May-Grünwald-Giemsa stain; bone marrow aspirate smear; 250 by 250 pixels:
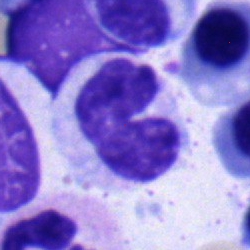

Q: Which cell type is shown here?
A: It is a band neutrophil.